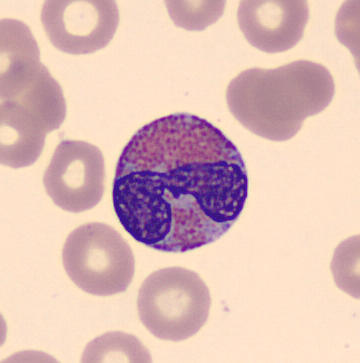 Q: What is this?
A: An eosinophil.